Bone marrow aspirate smear — 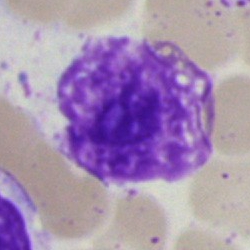
The cell type is artefact.